Bone marrow smear; cropped around one cell; 250×250 px.
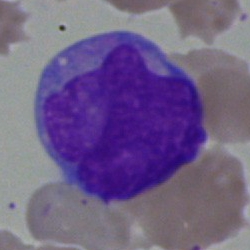 Q: What cell is this?
A: A blast cell.